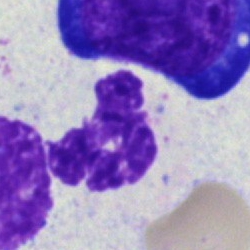The cell shown is a neutrophil (segmented).